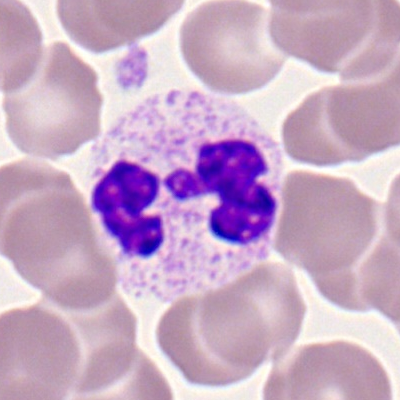
{"cell_type": "neutrophil (segmented)", "lineage": "myeloid"}